Cropped around one cell. Bone marrow smear — 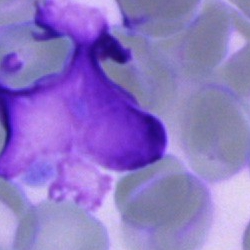
{"cell_type": "artefact"}